Bone marrow aspirate smear — 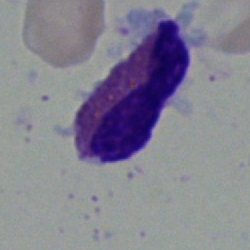

Showing an eosinophil.